Image size 250×250. Brightfield microscopy, 40× oil immersion. Bone marrow smear — 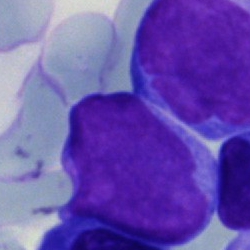Cell type: blast.